Bone marrow aspirate smear — 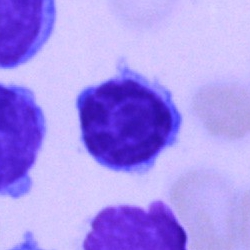 Impression — lymphocyte.